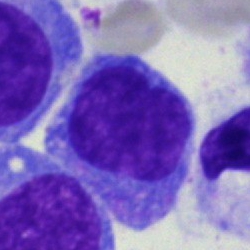
Single-cell crop from a bone marrow smear: blast.